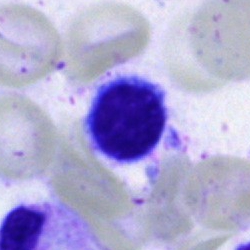

Single-cell crop from a bone marrow smear: lymphocyte.